Bone marrow aspirate smear: 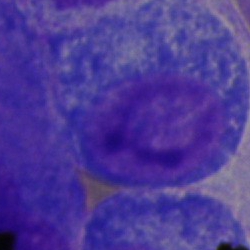This is a progranulocyte.